Bone marrow aspirate smear
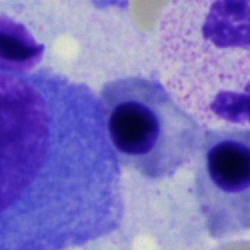The cell shown is an erythroblast.